Bone marrow smear — 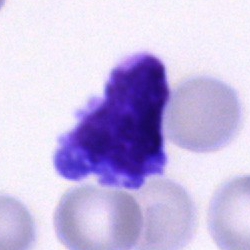 Morphology consistent with a blast cell.